Bone marrow aspirate smear.
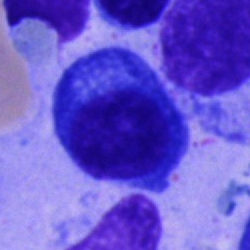 Cell at the center identified as a plasmacyte.